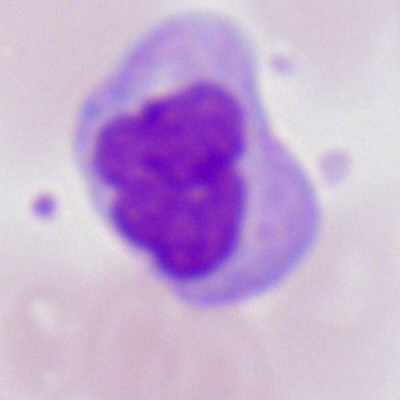Q: Identify the cell.
A: Monocyte.